Bone marrow aspirate smear — 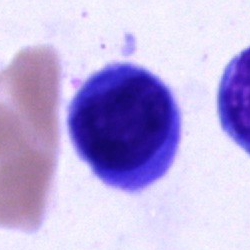

Q: What type of cell is this?
A: It is a promyelocyte.